Brightfield microscopy, 40× oil immersion · bone marrow smear:
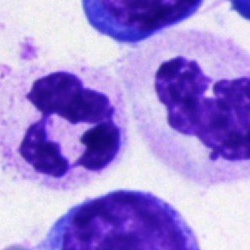 Cell type: segmented neutrophil.